Brightfield, 40× oil-immersion objective; bone marrow smear
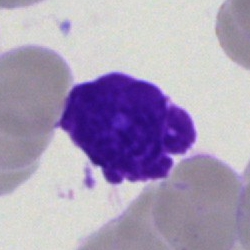 Specimen: bone marrow smear.
Cell type: artefact.